Bone marrow aspirate smear · 40× objective, oil immersion · cell of interest centered in the field:
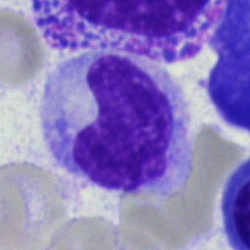 Cell type = stab cell.